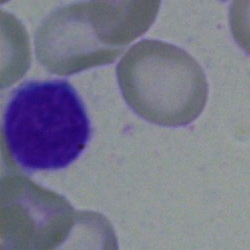 Lymphocyte.